Bone marrow smear.
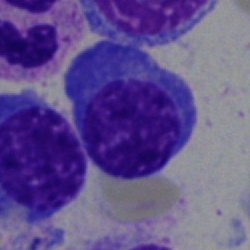

Specimen: bone marrow smear.
Cell type: plasmacyte.